Bone marrow smear — 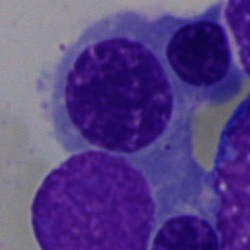
Morphological class = nucleated red blood cell.